Bone marrow smear
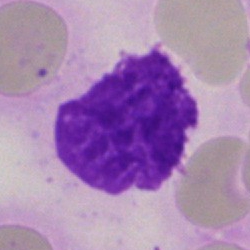

Artifact.